Bone marrow aspirate smear. Cropped around one cell. 250 by 250 pixels: 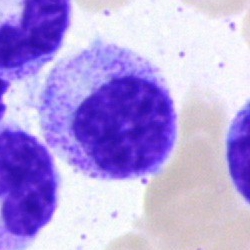A myelocyte.